100× oil immersion. Peripheral blood smear
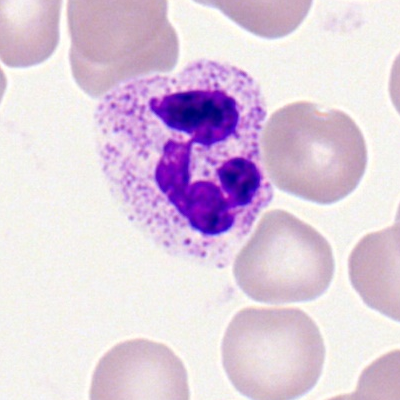

The cell shown is a polymorphonuclear neutrophil.